Bone marrow smear: 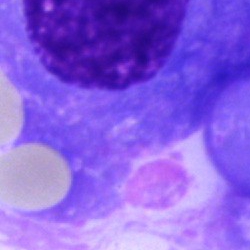
Q: Which cell type is shown here?
A: A plasma cell.